Bone marrow smear — 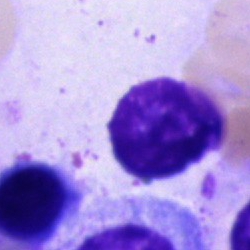Specimen: bone marrow smear.
Classification: unidentifiable cell.